Cell of interest centered in the field. Bone marrow smear
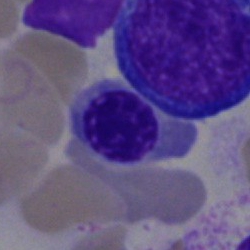
Cell = nucleated red blood cell.